Bone marrow aspirate smear; May-Grünwald-Giemsa stain; 250×250:
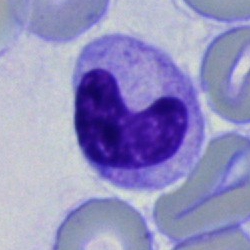
The cell is band-form neutrophil.